Cropped around one cell; 250×250; bone marrow smear:
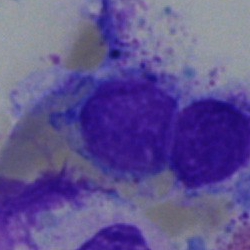A lymphocyte.